Bone marrow aspirate smear; May-Grünwald-Giemsa/Pappenheim stain — 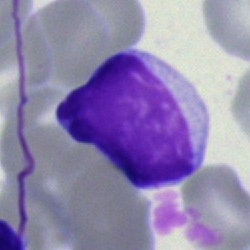
The cell is lymphocyte.